Bone marrow smear: 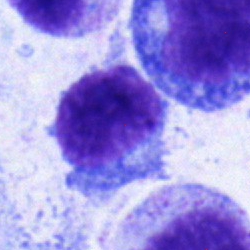 Specimen: bone marrow smear.
Morphological class: lymphocyte.